Bone marrow smear; cell of interest centered in the field — 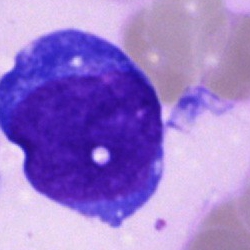 Morphology → pronormoblast.